250 by 250 pixels. Bone marrow aspirate smear.
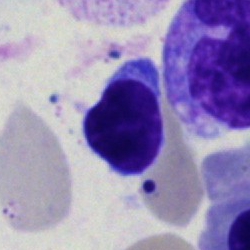Morphological class = lymphocyte.